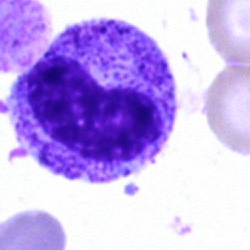 Cell type — metamyelocyte.